Bone marrow smear — 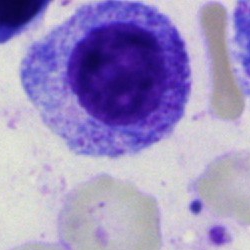
Specimen: bone marrow aspirate smear.
Cell type: myelocyte.